Bone marrow aspirate smear:
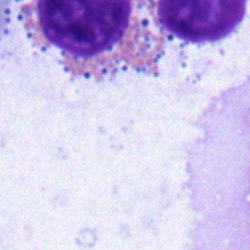Morphology consistent with an eosinophilic granulocyte.